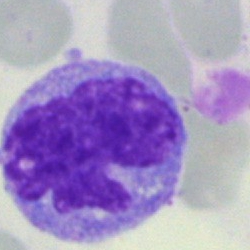Morphological class: monocyte.